May-Grünwald-Giemsa stain. Bone marrow aspirate smear. Cropped around one cell
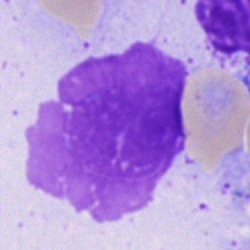An artifact.